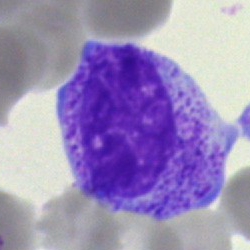 The cell is myelocyte.